Bone marrow aspirate smear:
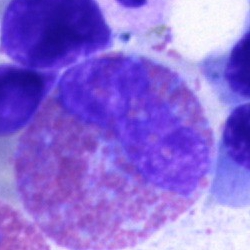Eosinophil.